Bone marrow aspirate smear:
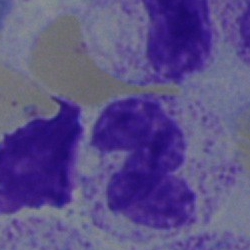
Specimen: bone marrow aspirate smear.
Classification: neutrophil (segmented).
Lineage: myeloid.